Bone marrow aspirate smear; brightfield, 40× oil-immersion objective; Pappenheim-stained — 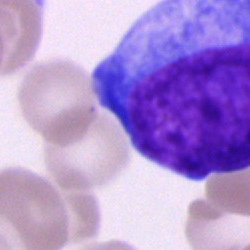
Showing a blast cell.